Bone marrow aspirate smear: 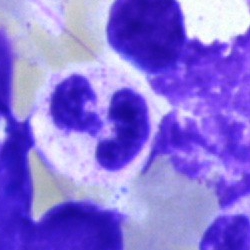 Cell: segmented neutrophil.